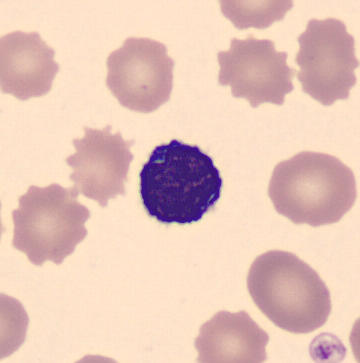 Preparation: Peripheral blood smear.

Cell type = lymphocyte.